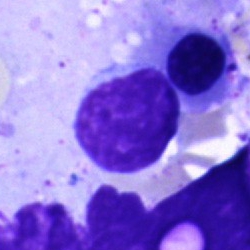

Specimen: bone marrow smear.
Morphological class: unidentifiable cell.